Peripheral blood smear — 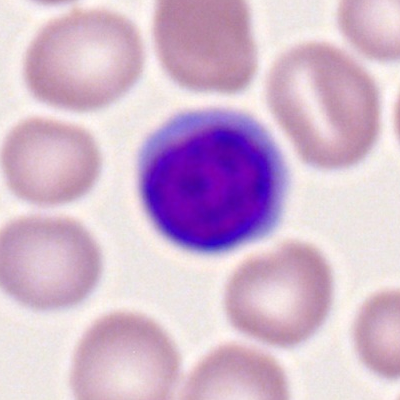
Morphology — lymphocyte.